Bone marrow aspirate smear · 250×250.
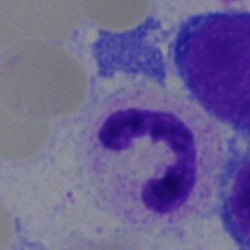
Cell — neutrophil (segmented).